Bone marrow aspirate smear. Brightfield, 40× oil-immersion objective.
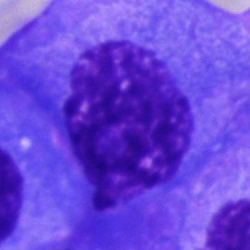 Cell type — plasma cell.